250×250 · bone marrow aspirate smear.
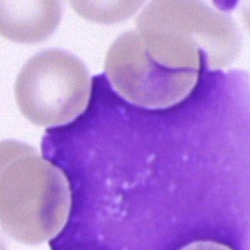Artefact.